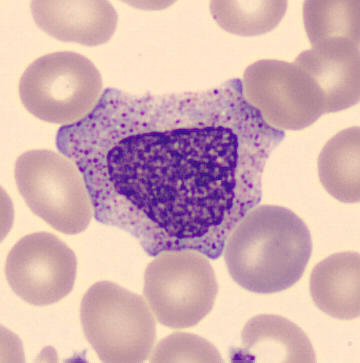
Cell type = myelocyte.
Automated cell imaging (CellaVision DM96) · peripheral blood smear.